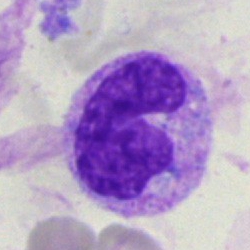 Q: Identify the cell.
A: Monocyte.